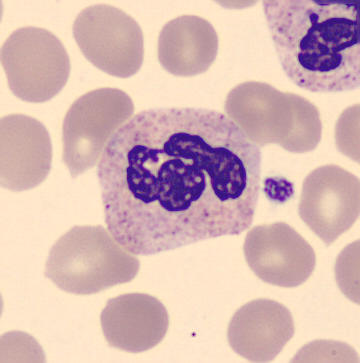Acquisition: Cell of interest centered in the field.

Specimen: peripheral blood film.
Morphological class: segmented neutrophil.